Bone marrow smear.
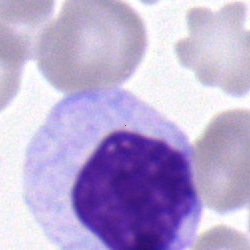 Morphological class = myelocyte.